40× objective, oil immersion · bone marrow smear · 250×250:
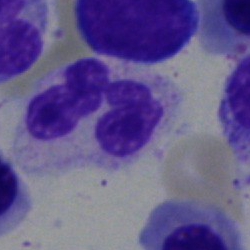
Q: What cell is this?
A: It is a segmented neutrophil.